Bone marrow smear.
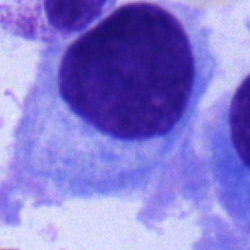 Showing a plasma cell.